400 by 400 pixels · peripheral blood film — 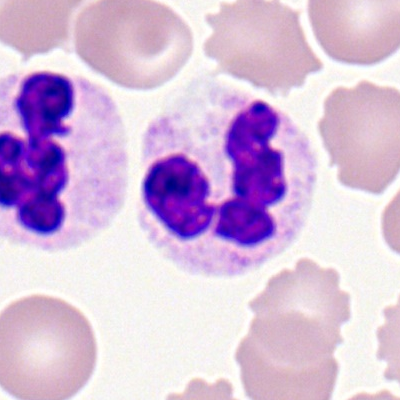
Morphology → segmented neutrophil.